Bone marrow smear · MGG-stained
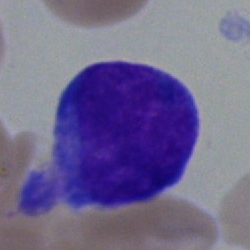 Morphology — blast cell.